Peripheral blood film — 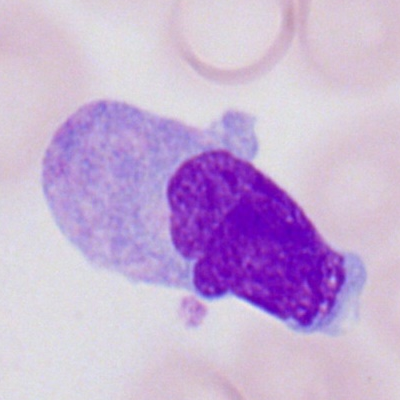
Impression — monocyte.